Bone marrow smear · 250×250 px · MGG-stained: 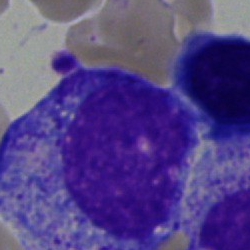Cell type: promyelocyte.